Bone marrow smear: 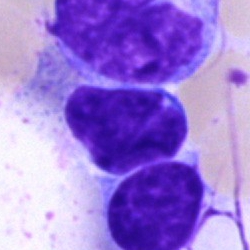 Cell at the center identified as a lymphocyte.